Bone marrow smear; May-Grünwald-Giemsa stain.
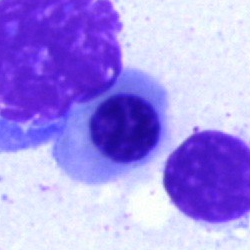
Cell at the center identified as a normoblast.